Peripheral blood smear — 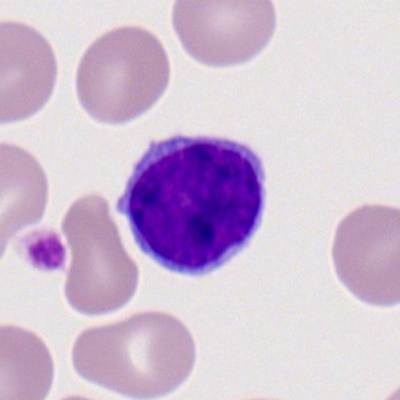

Specimen: peripheral blood smear.
Cell type: lymphocyte.
Lineage: lymphoid.